Bone marrow aspirate smear: 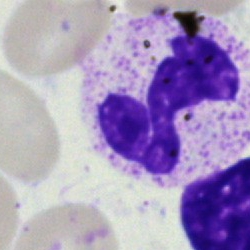 Cell at the center identified as a neutrophil (segmented).